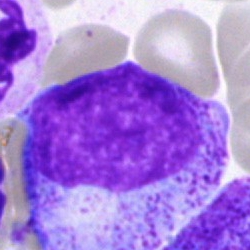 Morphological class: promyelocyte.